Cropped around one cell. Bone marrow aspirate smear — 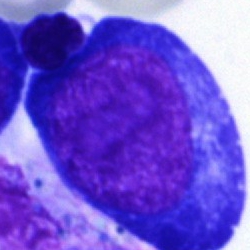Specimen: bone marrow aspirate smear.
Morphological class: proerythroblast.